Bone marrow smear; 250 by 250 pixels:
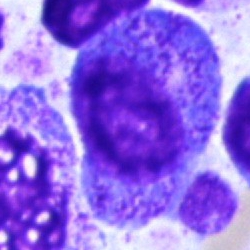 Specimen: bone marrow aspirate smear.
Cell type: progranulocyte.